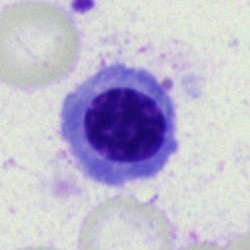 Bone marrow smear showing a nucleated red blood cell.